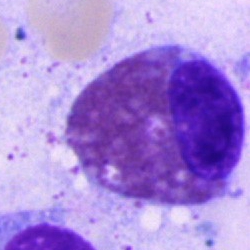
Bone marrow smear showing an eosinophil.